May-Grünwald-Giemsa/Pappenheim stain; bone marrow aspirate smear.
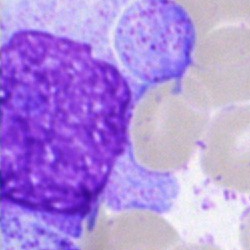
The morphological class is artifact.